Bone marrow smear: 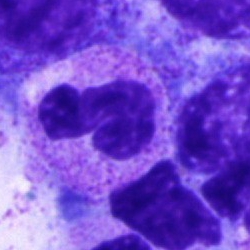 Q: Which cell type is shown here?
A: This is a segmented neutrophil.